Peripheral blood smear
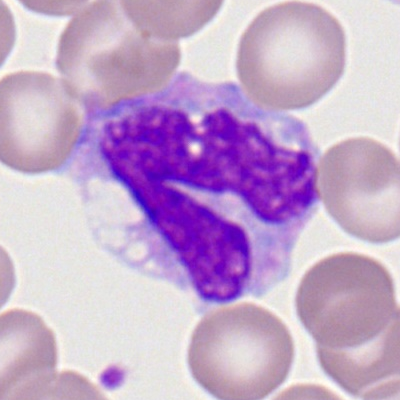Impression — monocyte.